400×400 · peripheral blood smear.
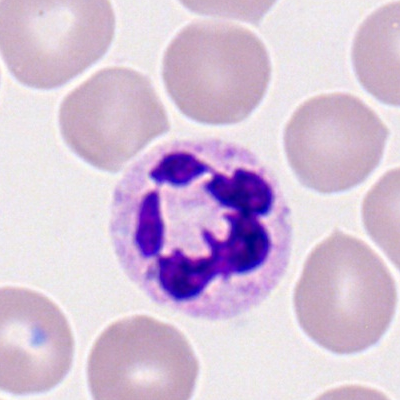

Impression — neutrophil (segmented).